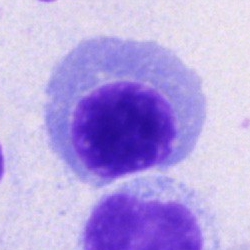
Q: Which cell type is shown here?
A: It is a normoblast.